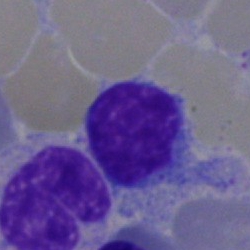
Impression → lymphocyte.